Bone marrow smear — 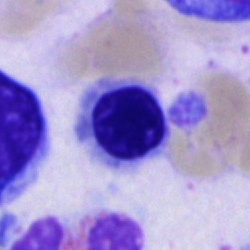

Specimen: bone marrow smear.
Morphological class: nucleated red cell.